Bone marrow aspirate smear · 250×250 px — 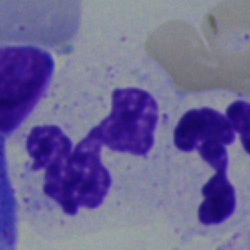Morphological class — neutrophil (segmented).